Bone marrow smear.
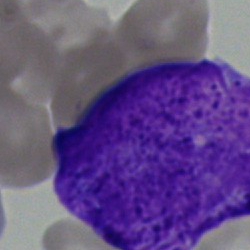

Morphology consistent with a blast.